Single-cell crop; bone marrow smear: 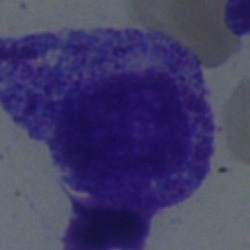Specimen: bone marrow smear.
Cell type: myelocyte.
Lineage: myeloid.